Bone marrow smear: 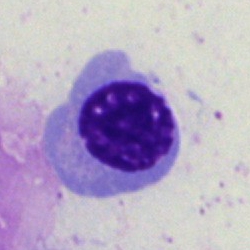The cell shown is a normoblast.